Single-cell crop; bone marrow aspirate smear; 40× oil immersion: 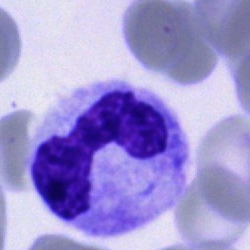

A polymorphonuclear neutrophil.